40× oil immersion. Bone marrow aspirate smear.
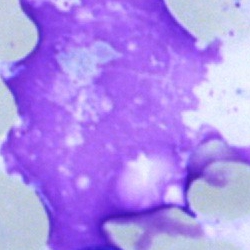Cell at the center identified as an artifact.